Cell of interest centered in the field. Bone marrow aspirate smear.
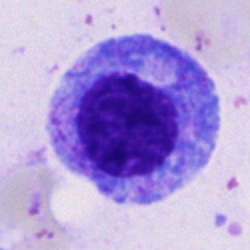Cell at the center identified as a progranulocyte.